Peripheral blood smear; 400 by 400 pixels:
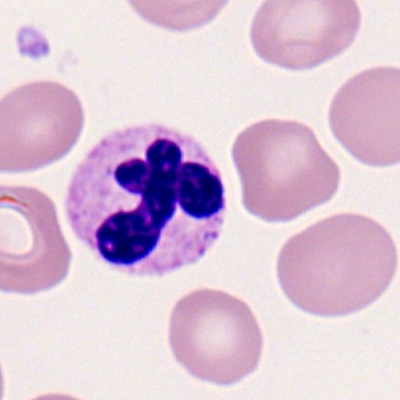 Neutrophil (segmented).